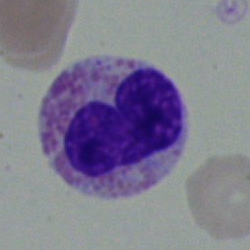Cell type: neutrophil (segmented).